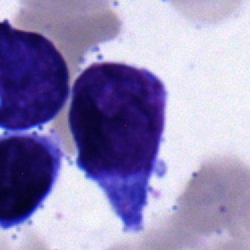

Morphological class = lymphocyte.